Bone marrow aspirate smear:
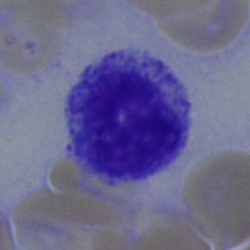 Cell at the center identified as a myelocyte.